Bone marrow smear: 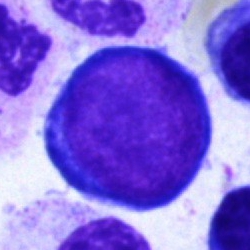
Impression — pronormoblast.